Bone marrow aspirate smear · brightfield, 40× oil-immersion objective
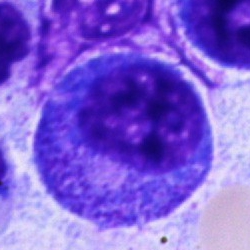

Q: Which cell type is shown here?
A: Progranulocyte.